Peripheral blood smear. Image size 400×400:
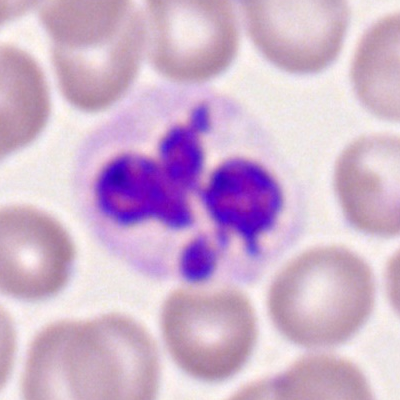

This is a segmented neutrophil.